Bone marrow smear: 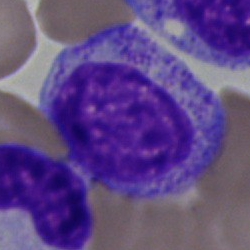

Showing a myelocyte.